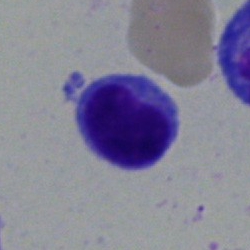Morphology — lymphocyte.